Bone marrow aspirate smear; 250×250 px; May-Grünwald-Giemsa stain: 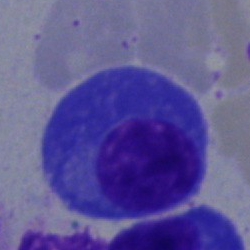Q: Identify the cell.
A: This is a plasma cell.